Bone marrow smear — 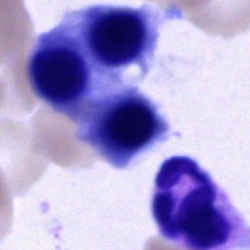Unidentifiable cell.